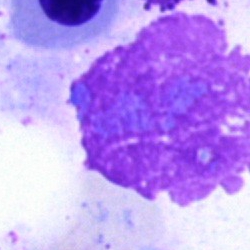
Morphology consistent with an artefact.